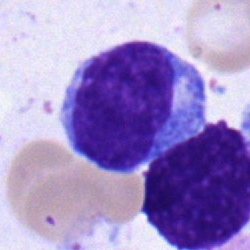Q: Which cell type is shown here?
A: Lymphocyte.